Bone marrow aspirate smear · 40× objective, oil immersion:
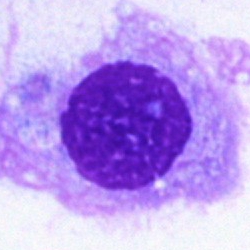

Specimen: bone marrow aspirate smear.
Morphological class: artefact.